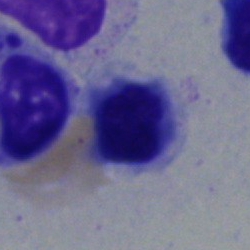Bone marrow smear showing a normoblast.